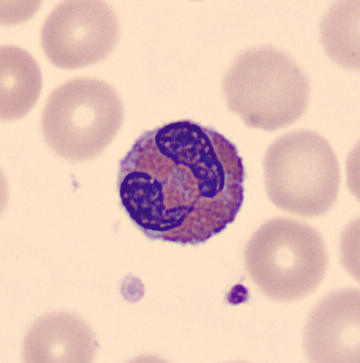 Q: Identify the cell.
A: An eosinophil.